Cropped around one cell. Peripheral blood smear
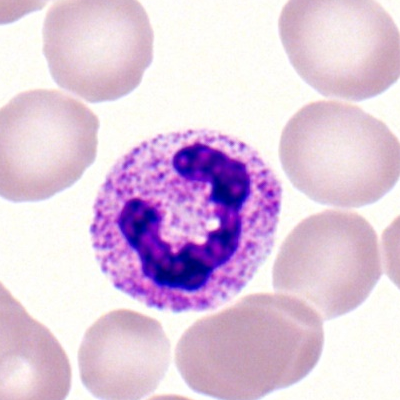

Q: What cell is this?
A: A segmented neutrophil.